Bone marrow aspirate smear — 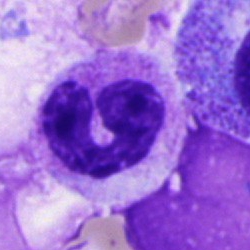
Showing a band-form neutrophil.